Bone marrow aspirate smear — 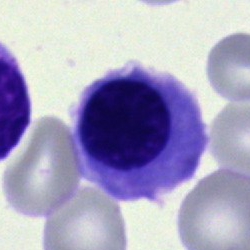
Nucleated red blood cell.